May-Grünwald-Giemsa stain · 40× oil immersion · bone marrow aspirate smear:
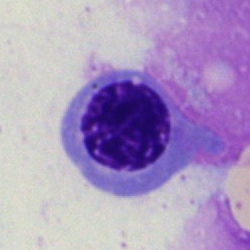
Q: What is shown here?
A: An erythroblast.